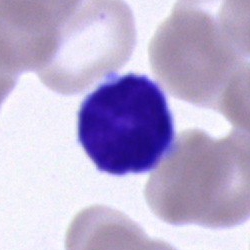

Bone marrow smear showing a lymphocyte.